MGG-stained · 40× objective, oil immersion · bone marrow smear
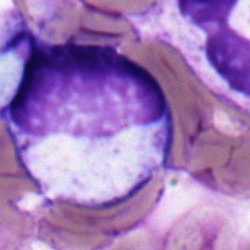
Specimen: bone marrow aspirate smear.
Classification: myelocyte.